250×250; bone marrow aspirate smear: 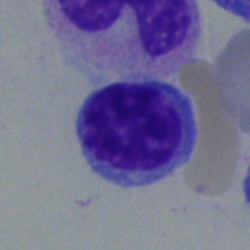{"cell_type": "lymphocyte", "lineage": "lymphoid"}